Bone marrow aspirate smear; single-cell crop — 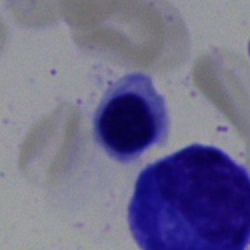

Cell type = normoblast.